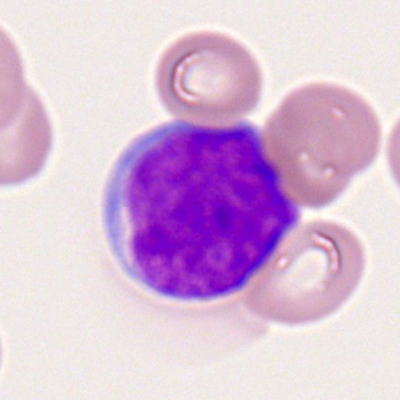

Specimen: peripheral blood film.
Morphological class: myeloid blast.
Lineage: myeloid.